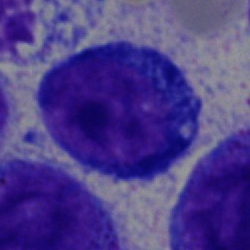
The cell shown is a proerythroblast.